Bone marrow smear: 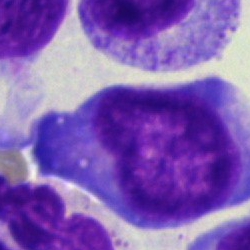
Q: What is shown here?
A: Plasmacyte.